Peripheral blood smear — 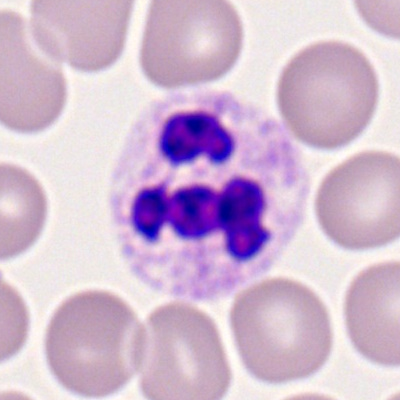

Specimen: peripheral blood smear.
Cell: polymorphonuclear neutrophil.
Lineage: myeloid.